Bone marrow smear. Image size 250×250: 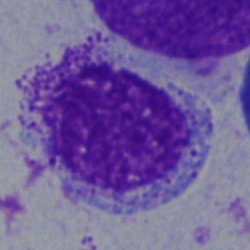 Q: What is shown here?
A: A myelocyte.